Bone marrow smear:
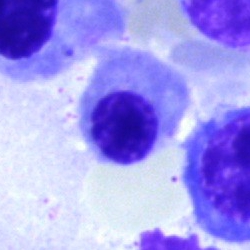Classification: normoblast.